40× oil immersion · bone marrow smear · May-Grünwald-Giemsa stain
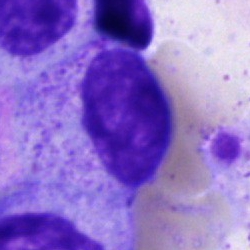Showing a myelocyte.